Bone marrow smear.
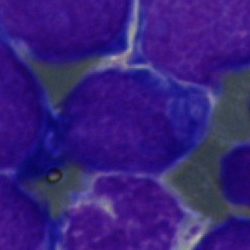
The cell shown is a blast.